Bone marrow smear: 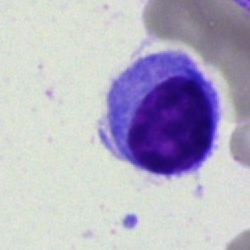

Morphology — lymphocyte.